Bone marrow smear · brightfield microscopy, 40× oil immersion.
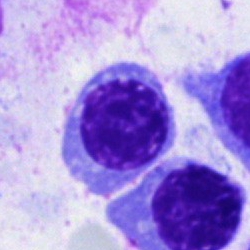 {"cell_type": "erythroblast"}